Cropped around one cell · bone marrow aspirate smear · brightfield microscopy, 40× oil immersion.
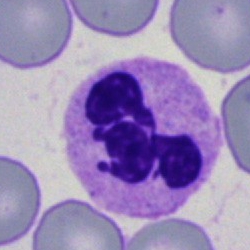
The cell shown is a polymorphonuclear neutrophil.